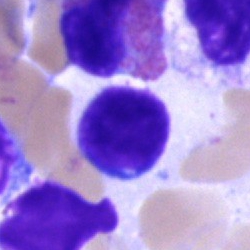

Morphological class = lymphocyte.